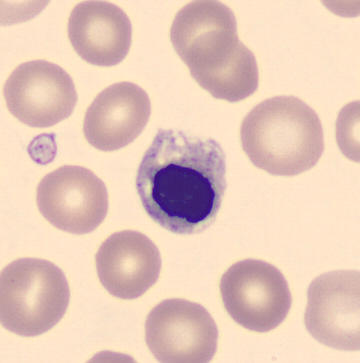 Peripheral blood film.
Cell = nucleated red cell.